May-Grünwald-Giemsa stain; bone marrow aspirate smear; cell of interest centered in the field — 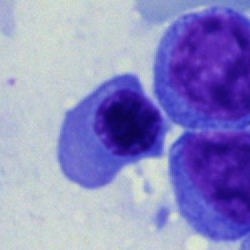Q: What is shown here?
A: Nucleated red blood cell.